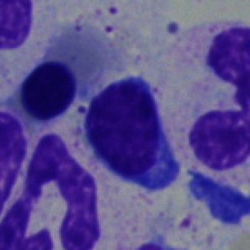 Cell type — lymphocyte.